Bone marrow aspirate smear:
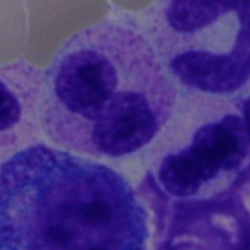 Cell type: neutrophil (band).